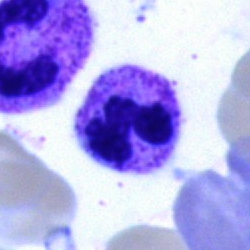

Cell at the center identified as a segmented neutrophil.